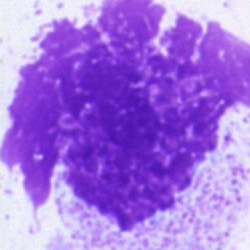Artifact.